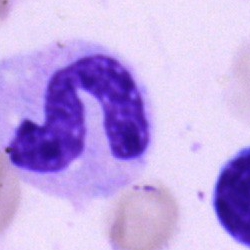Specimen: bone marrow aspirate smear.
Classification: neutrophil (segmented).